Field centered on one cell · bone marrow smear: 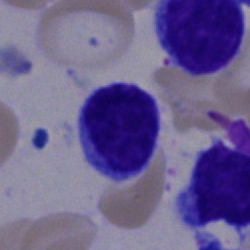The cell type is lymphocyte.